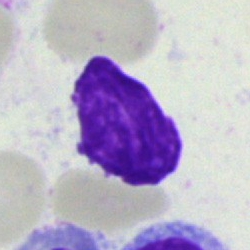
Bone marrow aspirate smear, cell at the center — artefact.